Peripheral blood film: 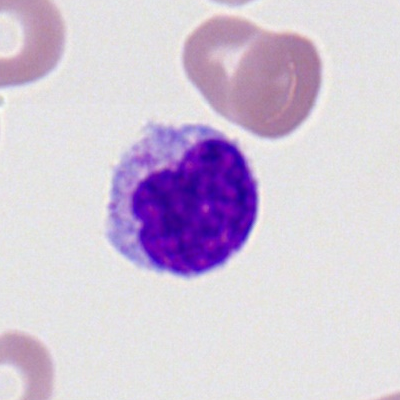Morphological class: lymphocyte.